250×250 · bone marrow aspirate smear: 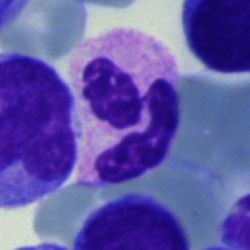
Cell = polymorphonuclear neutrophil.